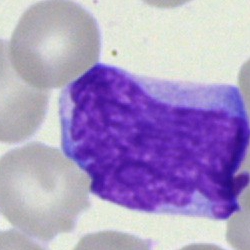
Q: What cell is this?
A: A blast cell.